Bone marrow smear · May-Grünwald-Giemsa/Pappenheim stain — 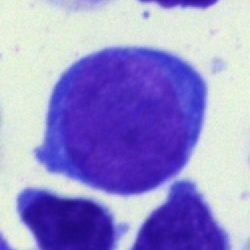 Q: What type of cell is this?
A: Blast cell.